Peripheral blood smear
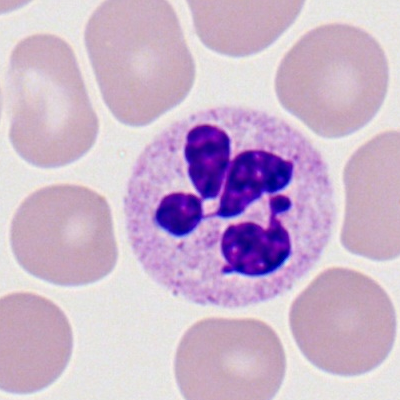Showing a neutrophil (segmented).